Bone marrow aspirate smear
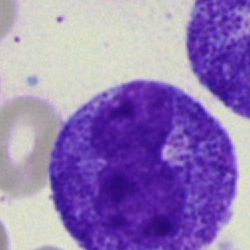 Cell at the center identified as a progranulocyte.